Bone marrow smear:
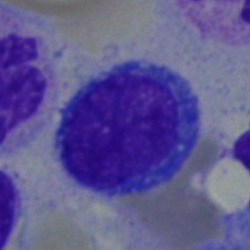

Morphology consistent with a blast cell.